Bone marrow aspirate smear: 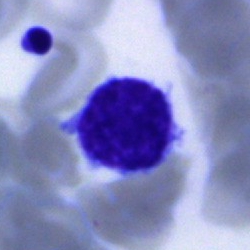 Q: Identify the cell.
A: It is a lymphocyte.